Bone marrow aspirate smear:
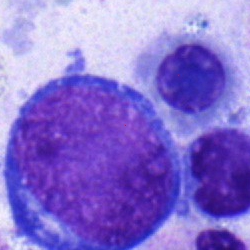

Impression — proerythroblast.